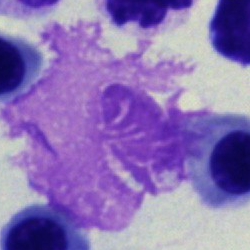 The cell shown is an artefact.